Bone marrow aspirate smear; 250×250:
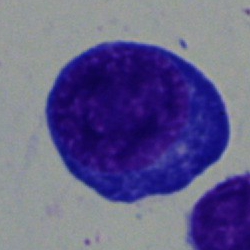Specimen: bone marrow smear.
Classification: pronormoblast.